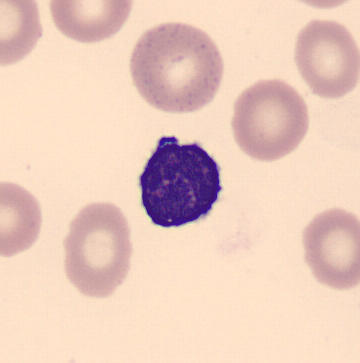

The cell type is lymphocyte. Acquisition: Imaged on a CellaVision DM96 analyser; cell of interest centered in the field; peripheral blood smear.